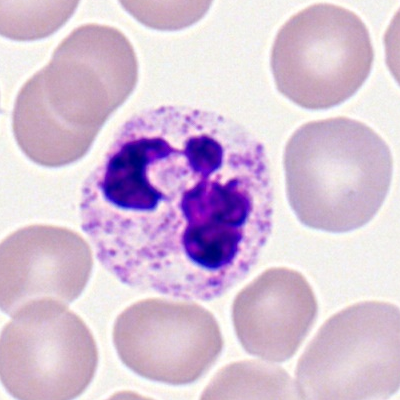

Classification = polymorphonuclear neutrophil.